Bone marrow smear
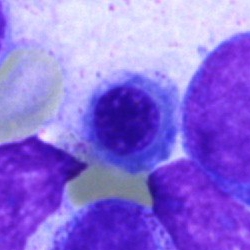 Cell: nucleated red cell.